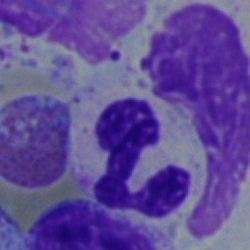 Morphology consistent with a polymorphonuclear neutrophil.